Bone marrow smear: 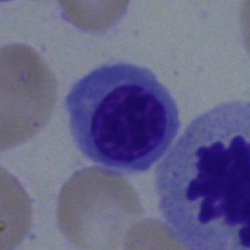
Specimen: bone marrow smear.
Morphological class: erythroblast.
Lineage: erythroid.